Peripheral blood film · 100× objective, oil immersion · Romanowsky-stained
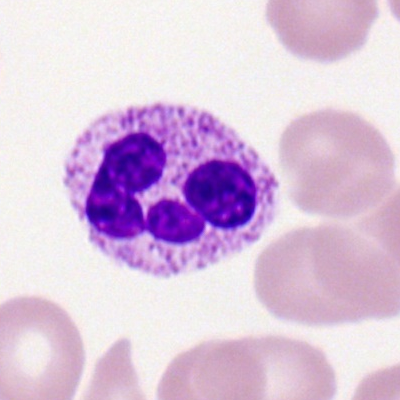Q: Which cell type is shown here?
A: A polymorphonuclear neutrophil.